Bone marrow aspirate smear · 40× objective, oil immersion: 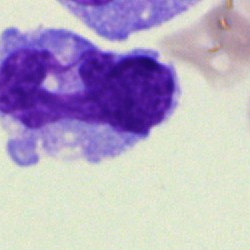

The cell is monocyte.